Bone marrow smear.
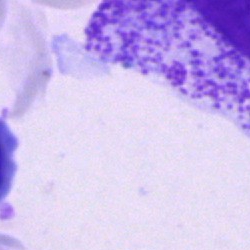

Q: What is shown here?
A: This is an artefact.